Brightfield, 40× oil-immersion objective · bone marrow aspirate smear:
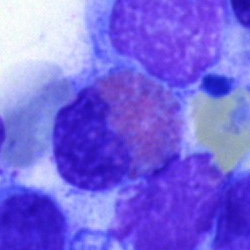Cell at the center identified as an eosinophil.